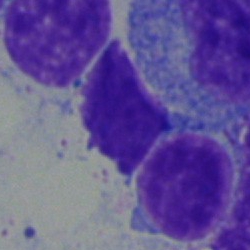 Classification: lymphocyte.